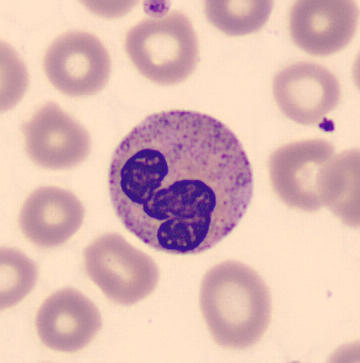 Specimen: peripheral blood smear.
Cell type: stab cell.
Lineage: myeloid.